Peripheral blood smear. M8 digital microscope (Precipoint), 100× oil immersion — 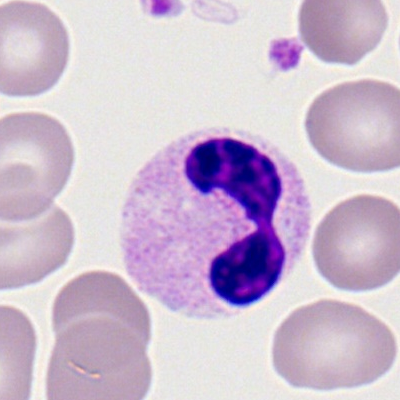
Q: What type of cell is this?
A: This is a segmented neutrophil.